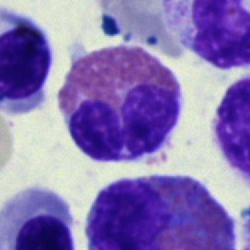{"cell_type": "eosinophil", "lineage": "myeloid"}